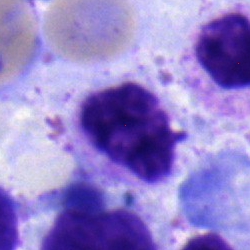 {"cell_type": "segmented neutrophil", "lineage": "myeloid"}